Peripheral blood smear
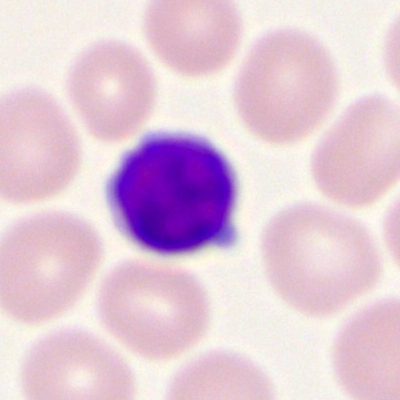
Q: Identify the cell.
A: It is a typical lymphocyte.